Bone marrow aspirate smear:
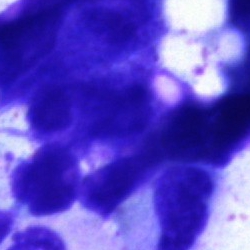
An artifact.